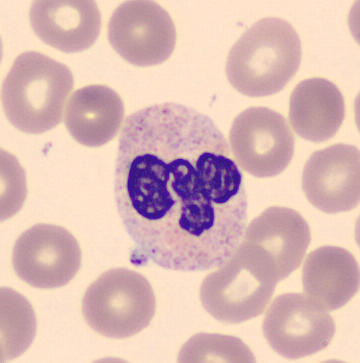

Cell = neutrophil (segmented).